Peripheral blood film. Romanowsky stain. Cropped around one cell:
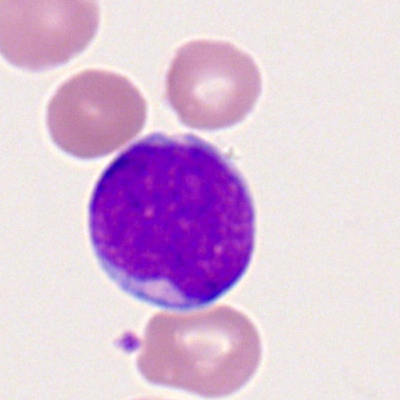
Impression — myeloblast.